250×250 · bone marrow smear.
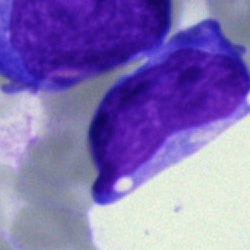Cell — blast cell.